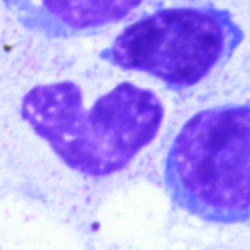

Showing an artifact.